Brightfield microscopy, 40× oil immersion. Cell of interest centered in the field. Bone marrow smear: 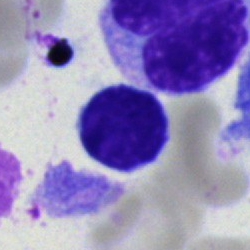
Impression — lymphocyte.